Single-cell crop; brightfield, 40× oil-immersion objective; bone marrow aspirate smear.
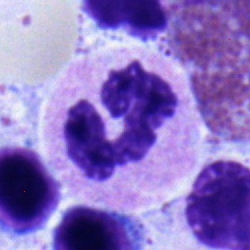 Showing a neutrophil (segmented).